250 by 250 pixels; bone marrow smear: 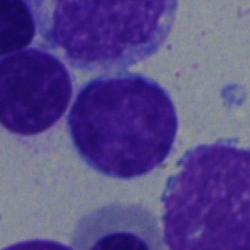 Cell: lymphocyte.